Bone marrow smear; 250×250 px; brightfield microscopy, 40× oil immersion — 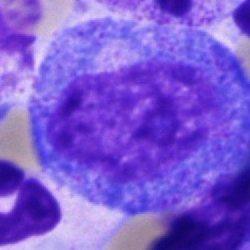Q: Which cell type is shown here?
A: A progranulocyte.